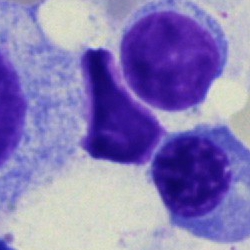The cell shown is an artefact.